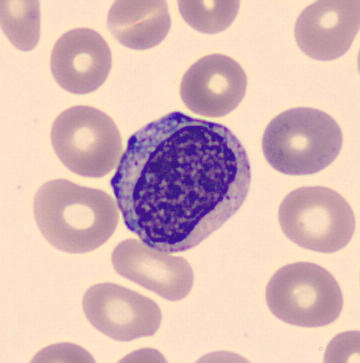

Cell at the center identified as a myelocyte. Peripheral blood smear; MGG stain.